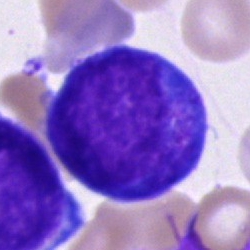
Q: Which cell type is shown here?
A: It is a promyelocyte.